40× objective, oil immersion. Bone marrow aspirate smear
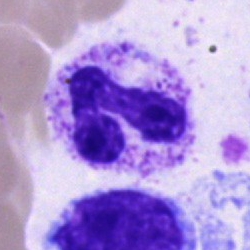Q: Which cell type is shown here?
A: A segmented neutrophil.